Brightfield, 40× oil-immersion objective; bone marrow aspirate smear: 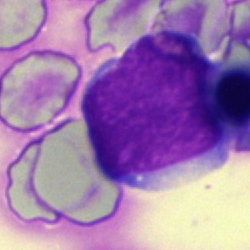
Cell: blast cell.